Bone marrow aspirate smear: 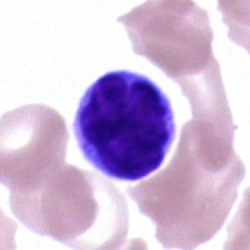Q: What cell is this?
A: Lymphocyte.